Peripheral blood film — 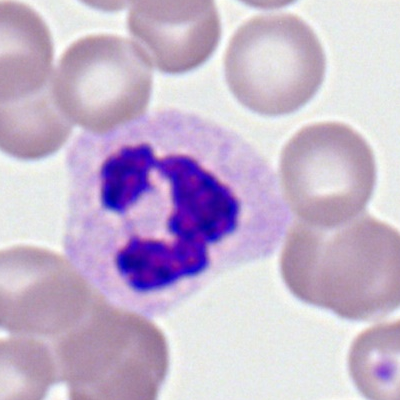 Morphological class: neutrophil (segmented).